Bone marrow aspirate smear — 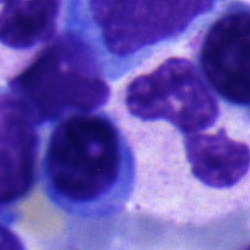 The cell shown is a polymorphonuclear neutrophil.